Peripheral blood film:
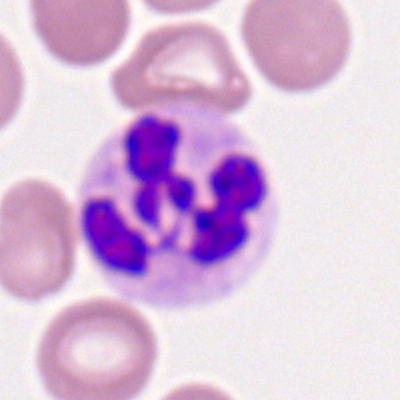 Classification = segmented neutrophil.